Bone marrow smear. 40× oil immersion:
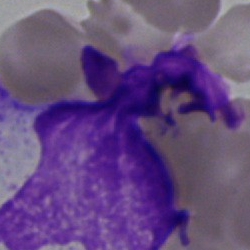

Q: What is shown here?
A: This is an artifact.